Bone marrow smear · May-Grünwald-Giemsa stain.
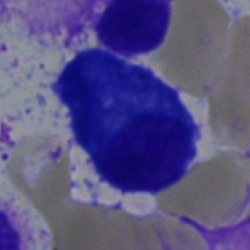 This is a plasmacyte.